Bone marrow aspirate smear: 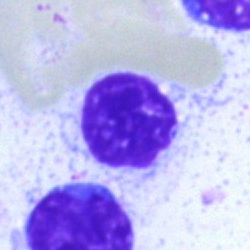 Cell at the center identified as a lymphocyte.